Pappenheim-stained · bone marrow aspirate smear
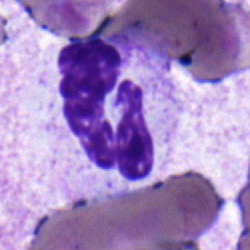Segmented neutrophil.